Bone marrow smear:
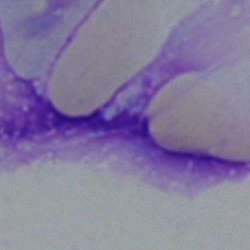 Morphological class — artifact.